Bone marrow aspirate smear:
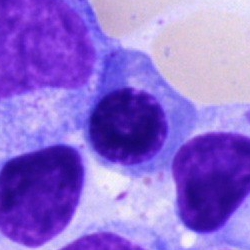A nucleated red blood cell.